Bone marrow aspirate smear. 40× oil immersion:
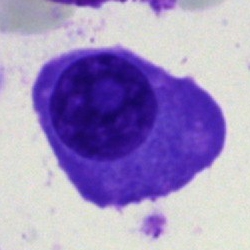

Plasmacyte.